Brightfield, 40× oil-immersion objective · May-Grünwald-Giemsa stain · bone marrow aspirate smear:
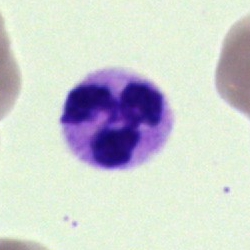 Morphology consistent with a neutrophil (segmented).